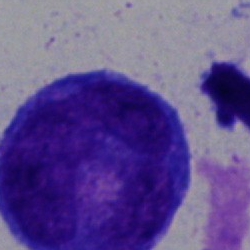Specimen: bone marrow aspirate smear.
Morphological class: blast.